Bone marrow smear
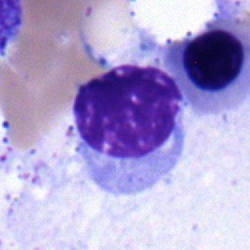The cell shown is a normoblast.